Bone marrow aspirate smear. 40× oil immersion. Cropped around one cell:
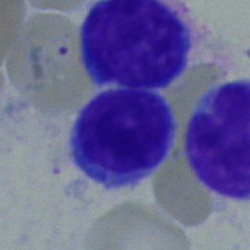

Q: Identify the cell.
A: It is a lymphocyte.